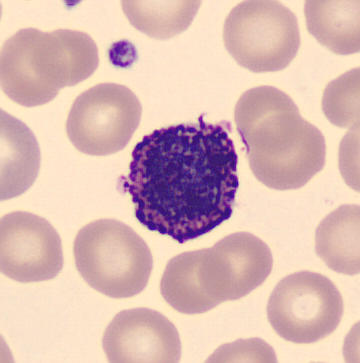
Specimen: peripheral blood smear.
Cell type: basophilic granulocyte.